Cell of interest centered in the field · bone marrow aspirate smear — 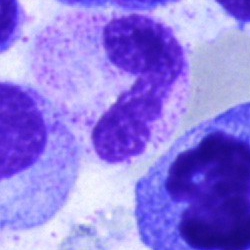
Morphology → band neutrophil.